Bone marrow smear:
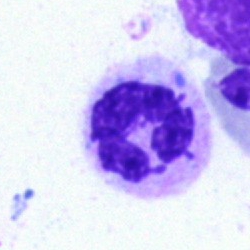 Specimen: bone marrow aspirate smear.
Cell: segmented neutrophil.
Lineage: myeloid.